Bone marrow smear.
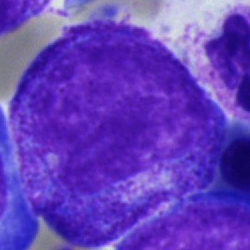 Morphological class: progranulocyte.